Bone marrow smear: 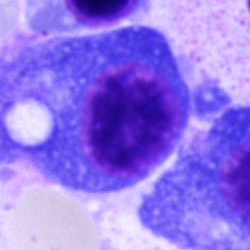
Specimen: bone marrow smear.
Classification: plasmacyte.
Lineage: lymphoid.